Bone marrow aspirate smear — 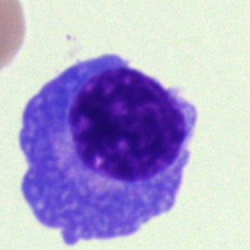

Q: Which cell type is shown here?
A: It is a plasma cell.